Bone marrow smear
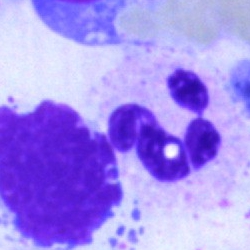Impression — neutrophil (segmented).